Bone marrow smear.
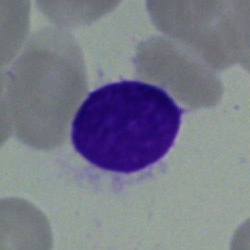
Morphology → lymphocyte.